Bone marrow smear; brightfield, 40× oil-immersion objective: 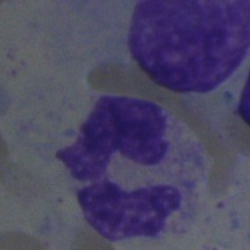 Cell at the center identified as a segmented neutrophil.